Pappenheim-stained. Single-cell crop. Bone marrow aspirate smear — 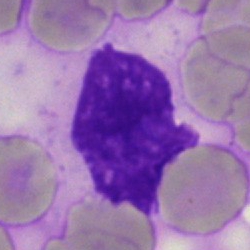
Morphology → artefact.